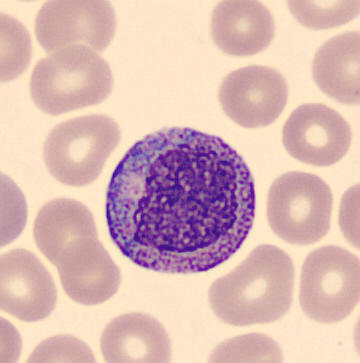May Grünwald-Giemsa stain · peripheral blood smear. A progranulocyte.